Bone marrow aspirate smear; cropped around one cell; 40× objective, oil immersion: 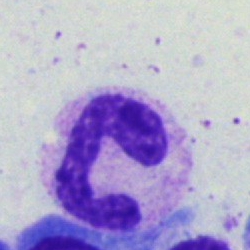The cell type is polymorphonuclear neutrophil.